250 by 250 pixels. Bone marrow aspirate smear. Field centered on one cell.
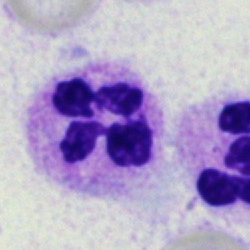 Morphology → segmented neutrophil.